Bone marrow aspirate smear.
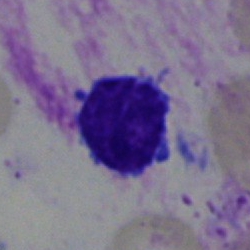
Specimen: bone marrow aspirate smear.
Classification: artifact.